Bone marrow aspirate smear · May-Grünwald-Giemsa/Pappenheim stain
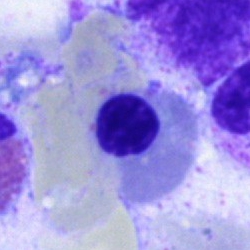
{"cell_type": "basophil", "lineage": "myeloid"}